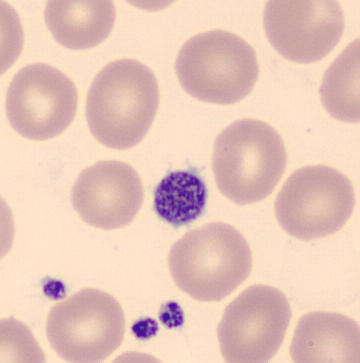

Peripheral blood smear.
{"cell_type": "platelet"}